Bone marrow aspirate smear.
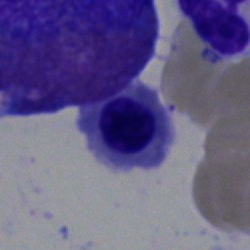
Specimen: bone marrow aspirate smear.
Classification: nucleated red blood cell.
Lineage: erythroid.